Bone marrow aspirate smear
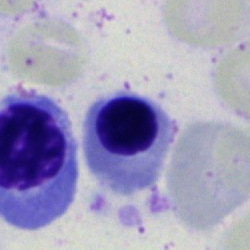
Specimen: bone marrow aspirate smear.
Cell type: normoblast.
Lineage: erythroid.